Bone marrow aspirate smear: 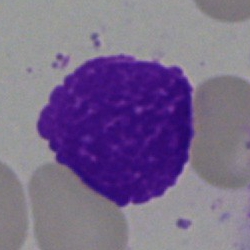 Q: What is shown here?
A: An artefact.